Brightfield microscopy, 40× oil immersion. Bone marrow aspirate smear. Cell of interest centered in the field:
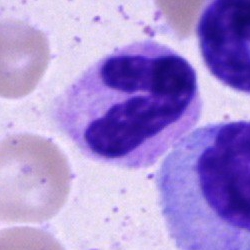

Impression → polymorphonuclear neutrophil.